Brightfield, 40× oil-immersion objective. Single-cell crop. Bone marrow smear:
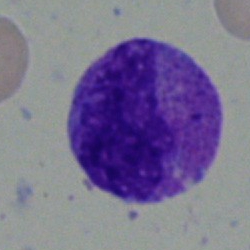
Specimen: bone marrow aspirate smear.
Classification: myelocyte.